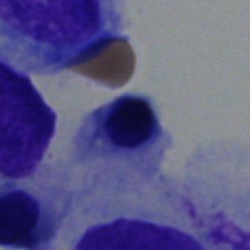

{"cell_type": "normoblast", "lineage": "erythroid"}